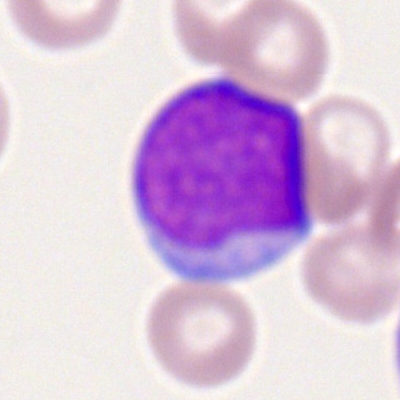

A myeloblast.